Cropped around one cell · 40× objective, oil immersion · bone marrow aspirate smear.
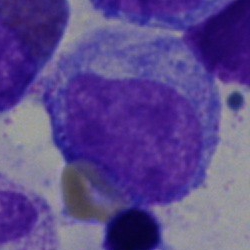
Q: Which cell type is shown here?
A: It is a monocyte.